Cropped around one cell · bone marrow smear — 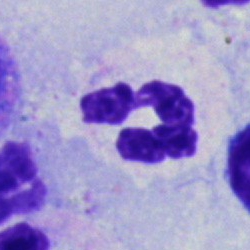

The cell type is polymorphonuclear neutrophil.